Bone marrow smear · 40× objective, oil immersion
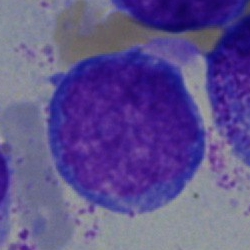Impression — blast.